Bone marrow aspirate smear · brightfield, 40× oil-immersion objective · single-cell crop:
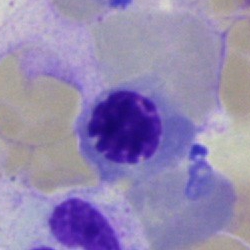

Cell at the center identified as a normoblast.